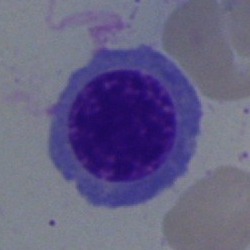

{"cell_type": "nucleated red cell"}